Bone marrow smear.
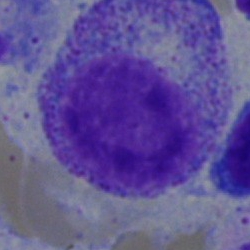Specimen: bone marrow smear.
Cell type: myelocyte.
Lineage: myeloid.